Bone marrow aspirate smear:
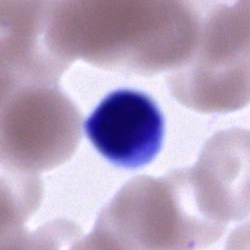
Morphology consistent with an unidentifiable cell.